Bone marrow smear:
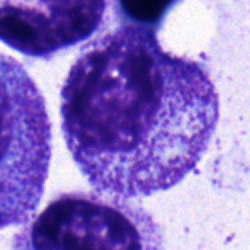 Classification: myelocyte.